Bone marrow aspirate smear: 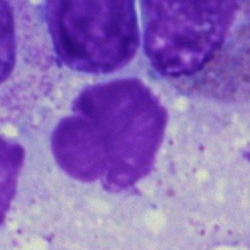 Specimen: bone marrow aspirate smear.
Classification: artifact.